Bone marrow smear. Single-cell crop
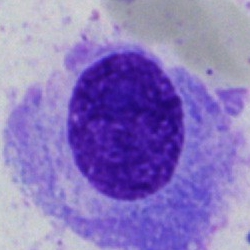 Impression → plasmacyte.